Single-cell crop · bone marrow aspirate smear:
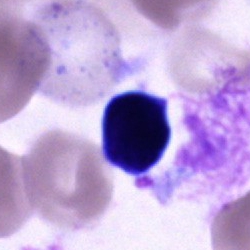 This is an unidentifiable cell.